Bone marrow smear
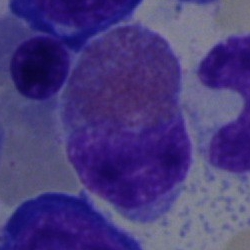 An eosinophil.